250 by 250 pixels. Bone marrow smear. MGG-stained.
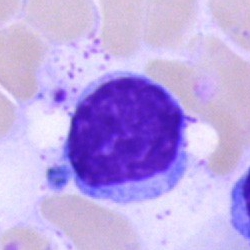 Classification: lymphocyte.